Peripheral blood film
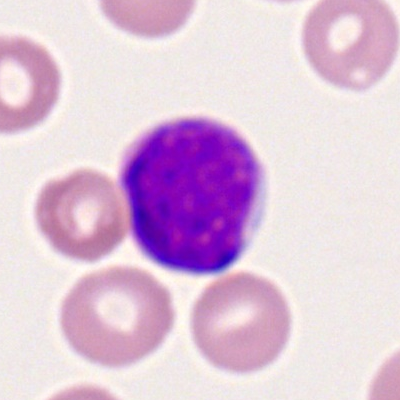

Cell at the center identified as a lymphocyte.